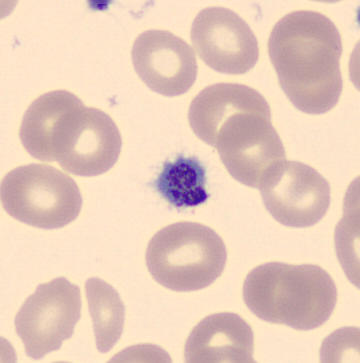
From a peripheral blood smear: a platelet (thrombocyte).